Bone marrow smear · image size 250×250.
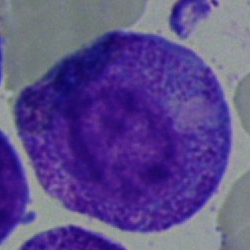
The morphological class is promyelocyte.